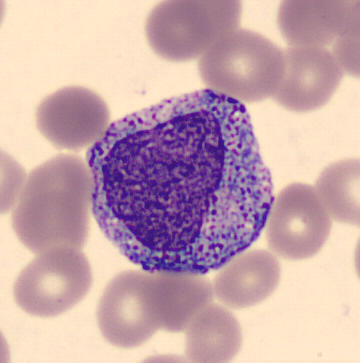Cell of interest centered in the field. Peripheral blood film. Morphological class: promyelocyte.